40× objective, oil immersion · bone marrow smear · cropped around one cell
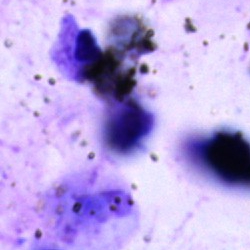Impression — artefact.